Bone marrow smear — 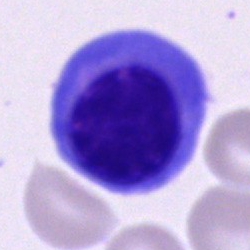

An erythroblast.